Bone marrow smear: 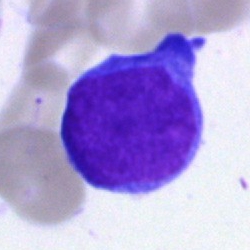 Cell = blast.